May-Grünwald-Giemsa/Pappenheim stain · bone marrow smear · 40× oil immersion — 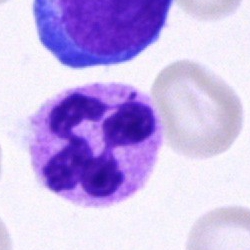
Classification = neutrophil (segmented).